Single-cell crop · bone marrow aspirate smear
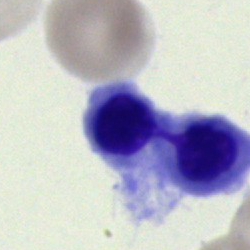
Morphology → normoblast.